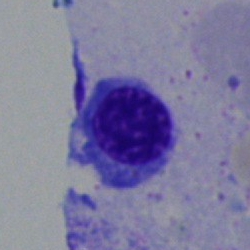Classification: normoblast.